250 by 250 pixels · MGG-stained · bone marrow smear:
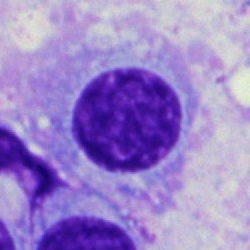
Showing a plasmacyte.